Bone marrow aspirate smear: 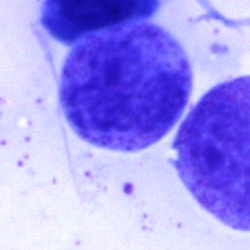
Specimen: bone marrow smear.
Morphological class: unidentifiable cell.